Bone marrow smear: 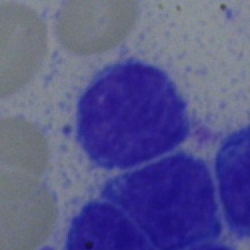 Morphology consistent with a lymphocyte.